Bone marrow smear — 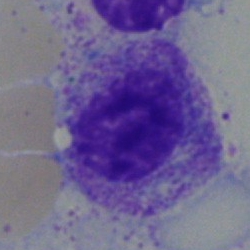 Myelocyte.